Bone marrow aspirate smear
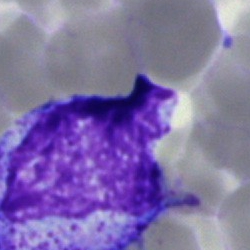{"cell_type": "progranulocyte"}